Bone marrow smear — 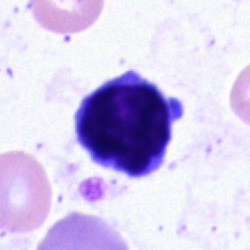 Q: Which cell type is shown here?
A: Lymphocyte.